Bone marrow aspirate smear.
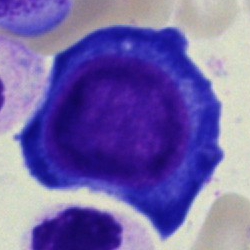 Cell at the center identified as a proerythroblast.